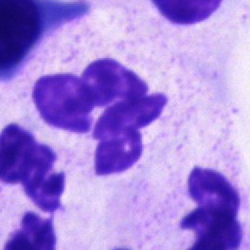This is a polymorphonuclear neutrophil.